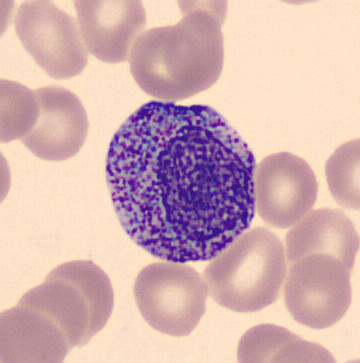
Acquisition: Single-cell crop · 360 by 363 pixels.
Specimen: peripheral blood smear.
Cell: promyelocyte.